Bone marrow smear:
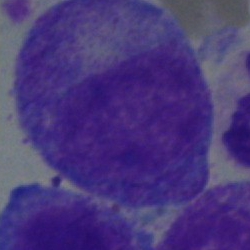
The morphological class is progranulocyte.